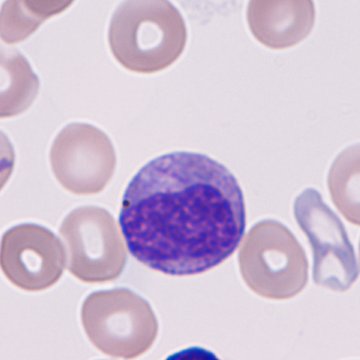 Q: What is the morphological classification of this cell?
A: It is an immature granulocyte. Preparation: Automated cell imaging (CellaVision DM96); single-cell crop; peripheral blood film.